Bone marrow smear:
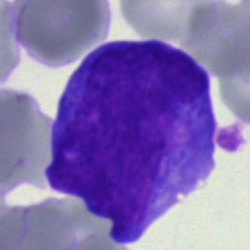 Showing a blast cell.